Bone marrow aspirate smear:
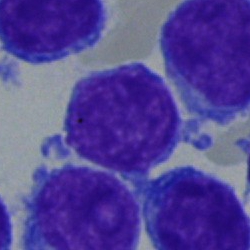Morphological class = lymphocyte.